40× oil immersion · bone marrow smear — 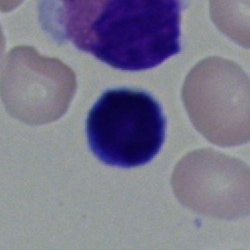
Impression — lymphocyte.